Bone marrow smear — 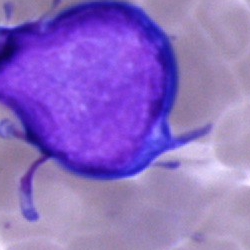 Morphology consistent with a blast.